Cell of interest centered in the field; bone marrow aspirate smear; brightfield, 40× oil-immersion objective:
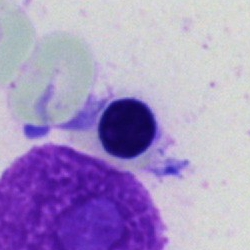Impression — artifact.